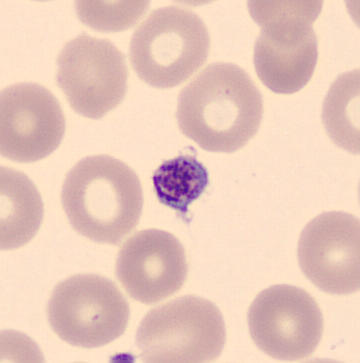

Cell type = thrombocyte.